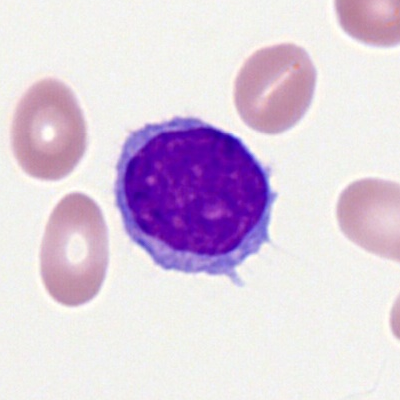
This is a lymphocyte.